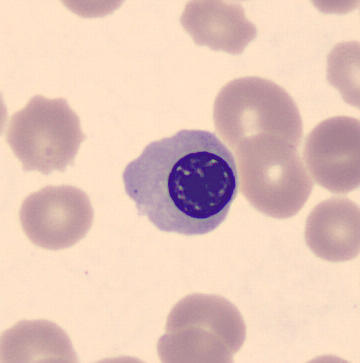

Acquisition: Peripheral blood film. Normoblast.